Pappenheim-stained. Cropped around one cell. Bone marrow smear
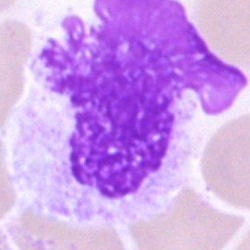The cell is artefact.